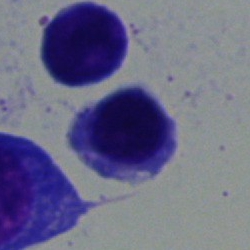

A normoblast.